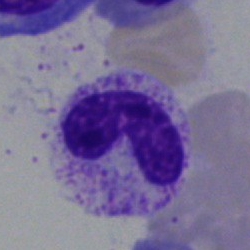
The cell is band-form neutrophil.